Bone marrow smear:
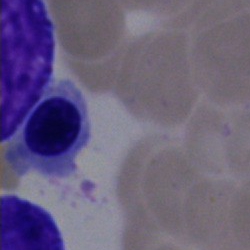
A nucleated red cell.